Bone marrow aspirate smear:
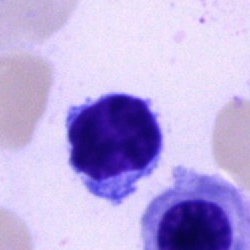
Showing a lymphocyte.